Bone marrow smear
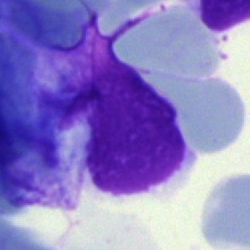

Specimen: bone marrow aspirate smear.
Cell: artefact.